Cropped around one cell. 250×250 px. Bone marrow aspirate smear:
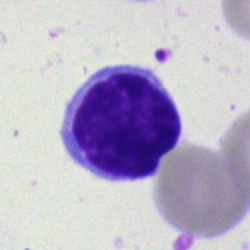A lymphocyte.